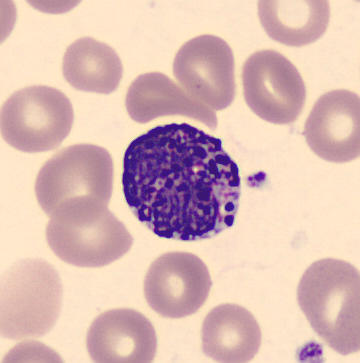

Morphology → basophil.